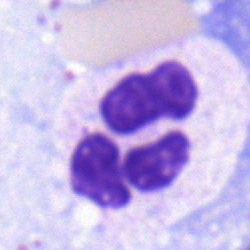
Morphology consistent with a segmented neutrophil.